Brightfield, 40× oil-immersion objective; bone marrow aspirate smear
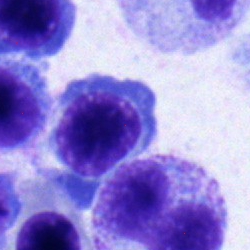 Q: Which cell type is shown here?
A: A lymphocyte.